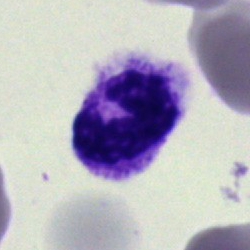 Stab cell.